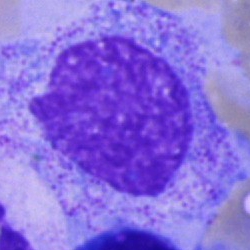 Cell — progranulocyte.